Bone marrow smear; 40× oil immersion:
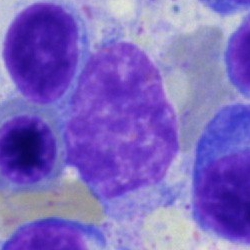Q: What is shown here?
A: It is an artefact.